Bone marrow aspirate smear
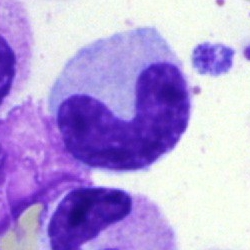

Cell at the center identified as a band-form neutrophil.